Bone marrow aspirate smear; field centered on one cell: 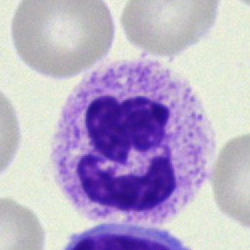 Cell type = neutrophil (segmented).